Bone marrow smear.
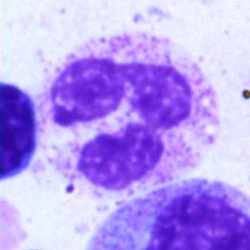Cell type: neutrophil (segmented).